250×250. Bone marrow aspirate smear. 40× oil immersion: 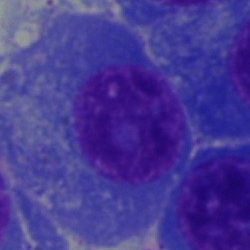
Cell at the center identified as a plasmacyte.